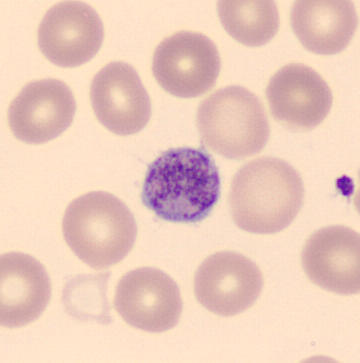
Preparation: Peripheral blood smear. 360 by 363 pixels.

This is a platelet (thrombocyte).